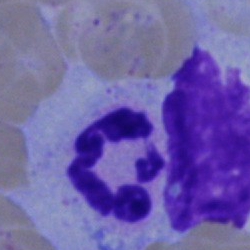

Cell — polymorphonuclear neutrophil.